Image size 250×250; bone marrow smear
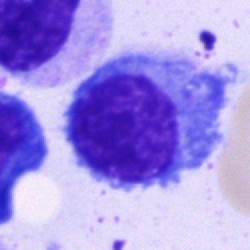 Showing a lymphocyte.